Bone marrow smear — 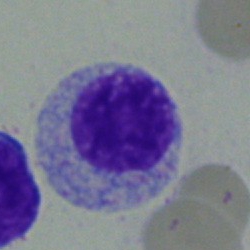 Q: What type of cell is this?
A: This is a myelocyte.